May-Grünwald-Giemsa/Pappenheim stain · bone marrow aspirate smear.
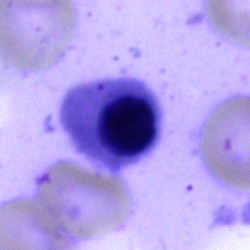 Nucleated red cell.